Bone marrow aspirate smear; May-Grünwald-Giemsa stain; 250 by 250 pixels
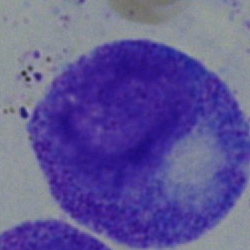Cell at the center identified as a promyelocyte.